250×250 px; bone marrow smear:
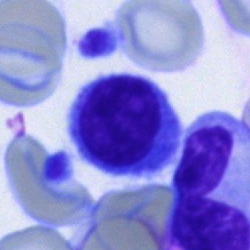
Classification = lymphocyte.